Pappenheim-stained. Bone marrow smear
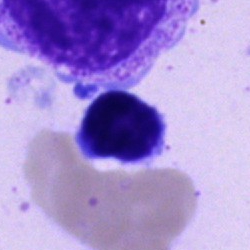
Specimen: bone marrow aspirate smear.
Cell type: plasmacyte.
Lineage: lymphoid.